MGG-stained. Bone marrow smear. 40× objective, oil immersion: 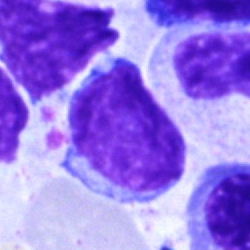

Specimen: bone marrow smear.
Cell: lymphocyte.
Lineage: lymphoid.